Image size 250×250. 40× oil immersion. Bone marrow aspirate smear: 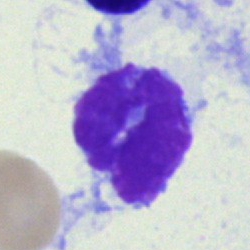

Specimen: bone marrow aspirate smear.
Classification: artifact.